Bone marrow smear
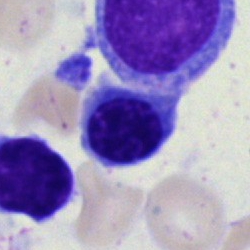

Specimen: bone marrow aspirate smear.
Morphological class: nucleated red cell.
Lineage: erythroid.